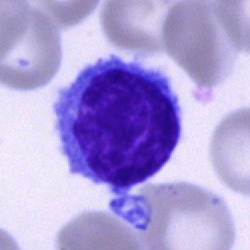The cell is lymphocyte.